250 by 250 pixels · bone marrow aspirate smear.
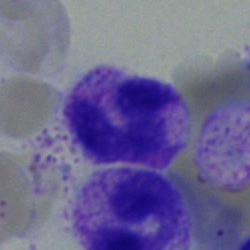

Specimen: bone marrow aspirate smear.
Cell: neutrophil (segmented).
Lineage: myeloid.